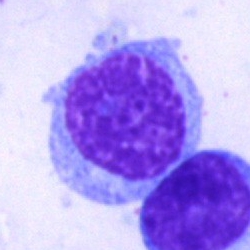The classification is lymphocyte.